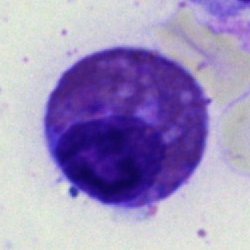
Q: Identify the cell.
A: This is an eosinophil.